Cropped around one cell · bone marrow aspirate smear — 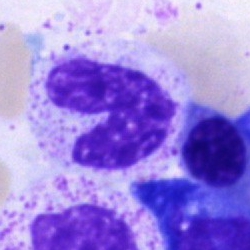
Cell type — neutrophil (band).